Bone marrow smear
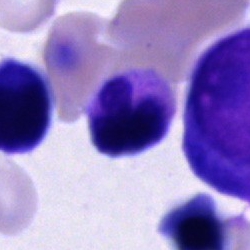
Showing an artefact.